Bone marrow smear · brightfield microscopy, 40× oil immersion.
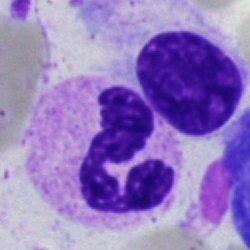Specimen: bone marrow smear.
Cell type: segmented neutrophil.
Lineage: myeloid.